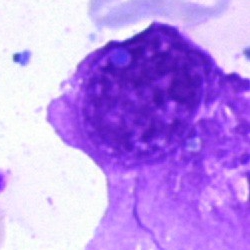

Specimen: bone marrow aspirate smear.
Cell type: artefact.